Bone marrow aspirate smear.
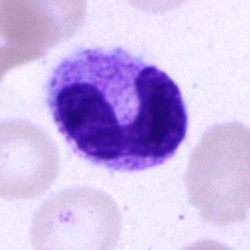
Specimen: bone marrow aspirate smear.
Cell: neutrophil (segmented).
Lineage: myeloid.